Bone marrow smear — 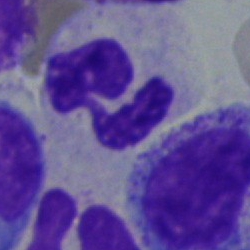
The cell is neutrophil (segmented).